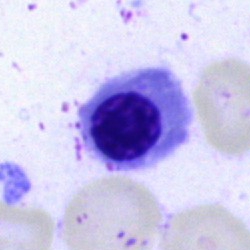Q: What cell is this?
A: This is a nucleated red blood cell.